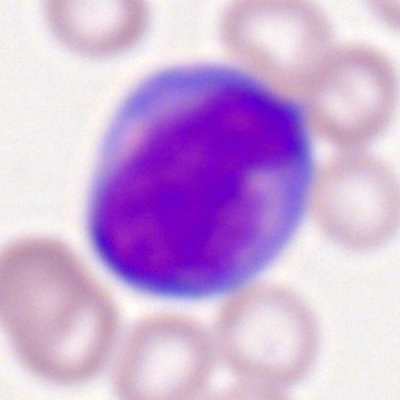 {"cell_type": "myeloblast", "lineage": "myeloid"}